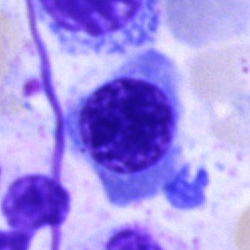Showing an erythroblast.